Bone marrow smear · brightfield microscopy, 40× oil immersion: 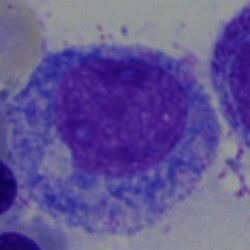

The classification is promyelocyte.